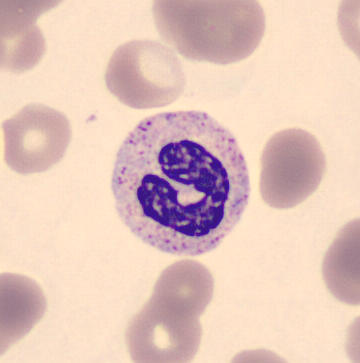
CellaVision DM96 · MGG-stained · peripheral blood film.
A neutrophil (band).